Bone marrow smear · 250 by 250 pixels · 40× objective, oil immersion: 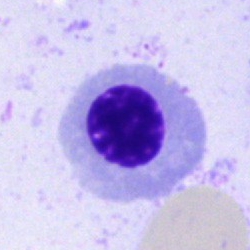

The cell shown is a normoblast.